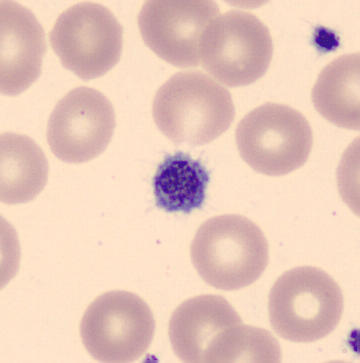

{"cell_type": "platelet (thrombocyte)"}
Image: May-Grünwald-Giemsa-stained · peripheral blood smear.